250×250 px · bone marrow aspirate smear:
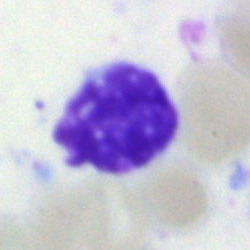

The cell shown is an artifact.